Bone marrow smear
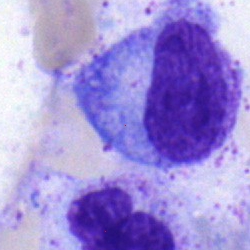The morphological class is myelocyte.